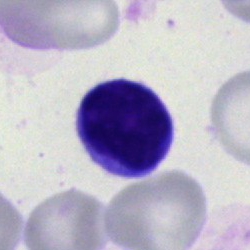

The cell type is lymphocyte.